May-Grünwald-Giemsa stain · bone marrow smear · cropped around one cell: 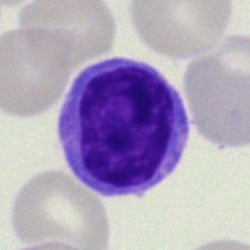The cell is lymphocyte.